Cropped around one cell · brightfield, 40× oil-immersion objective · bone marrow smear
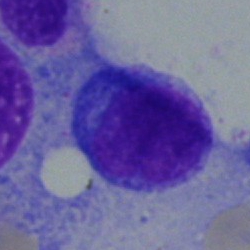 Showing a plasma cell.